Bone marrow aspirate smear
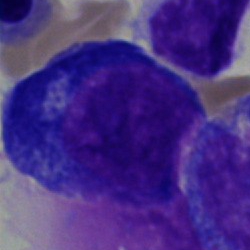The cell is erythroblast.